40× oil immersion · bone marrow smear:
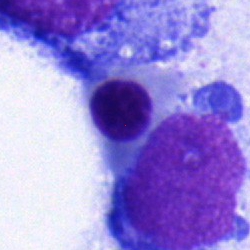
Cell type: nucleated red blood cell.